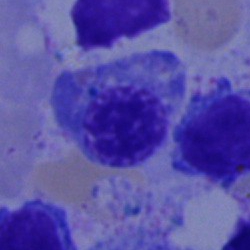 Morphology → erythroblast.